Bone marrow aspirate smear — 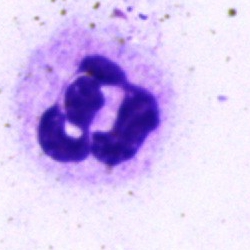Specimen: bone marrow aspirate smear.
Classification: polymorphonuclear neutrophil.